250 by 250 pixels · bone marrow smear: 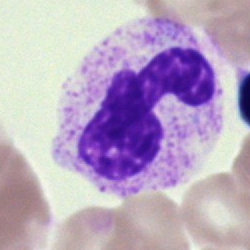

Morphology consistent with a polymorphonuclear neutrophil.